Romanowsky stain. Image size 400×400. Peripheral blood film — 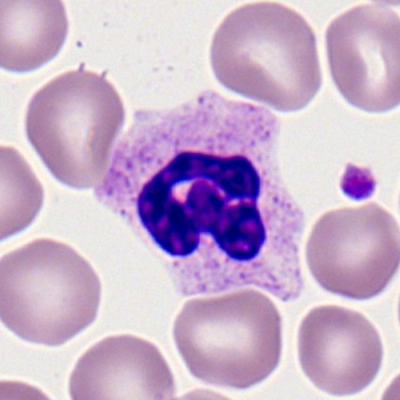Morphological class: segmented neutrophil.